250×250. Bone marrow smear
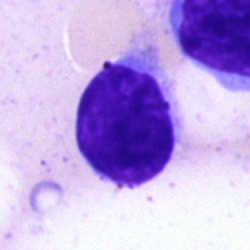 Q: What is shown here?
A: This is an artefact.